250×250 · bone marrow aspirate smear · May-Grünwald-Giemsa/Pappenheim stain
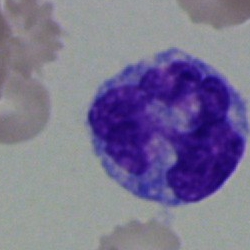
Cell type — monocyte.